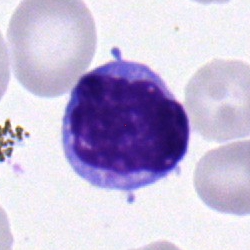
The classification is lymphocyte.